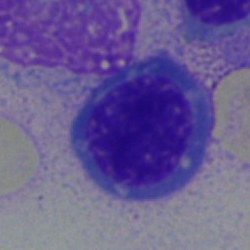

Impression — erythroblast.